Bone marrow smear:
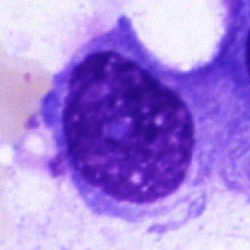

Specimen: bone marrow aspirate smear.
Cell type: plasma cell.
Lineage: lymphoid.